250×250. Bone marrow aspirate smear: 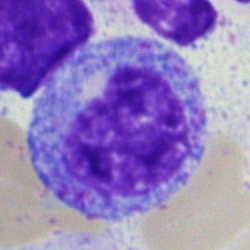

Cell = progranulocyte.